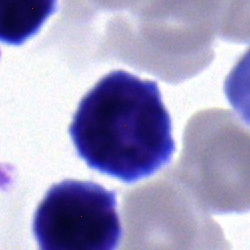 Specimen: bone marrow aspirate smear.
Cell type: lymphocyte.
Lineage: lymphoid.